Bone marrow smear:
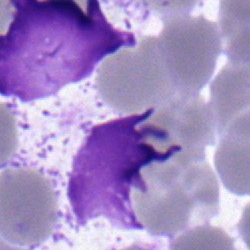Specimen: bone marrow smear.
Classification: polymorphonuclear neutrophil.